Cropped around one cell; bone marrow smear:
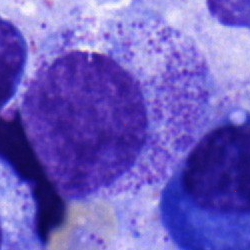
Myelocyte.